Bone marrow smear; single-cell crop; brightfield microscopy, 40× oil immersion — 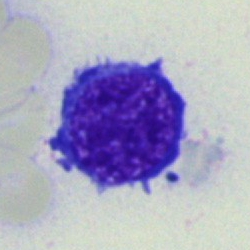Q: What is shown here?
A: Erythroblast.